Bone marrow aspirate smear.
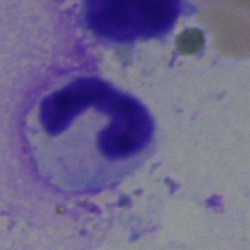
Morphological class: neutrophil (segmented).